Bone marrow aspirate smear — 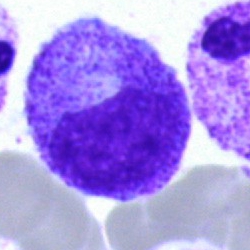
Specimen: bone marrow aspirate smear.
Morphological class: myelocyte.
Lineage: myeloid.